Bone marrow aspirate smear
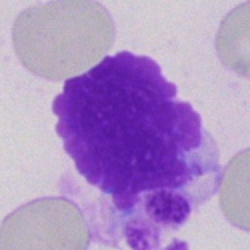

Classification — artifact.